Bone marrow smear — 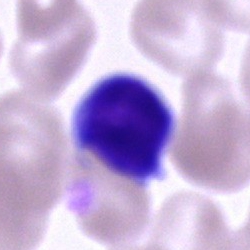 Showing a lymphocyte.